Cell of interest centered in the field · bone marrow aspirate smear · 250×250 px.
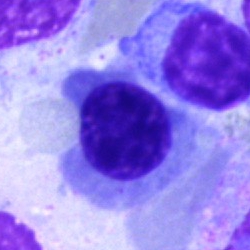
Q: What type of cell is this?
A: This is a nucleated red blood cell.